Pappenheim-stained; single-cell crop; bone marrow aspirate smear — 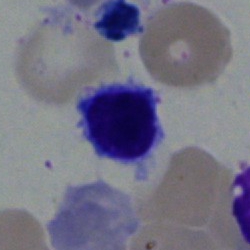
Lymphocyte.